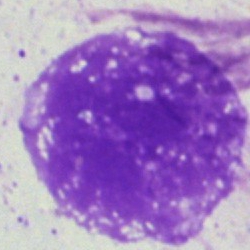

{"cell_type": "artefact"}